Bone marrow smear. 250 by 250 pixels:
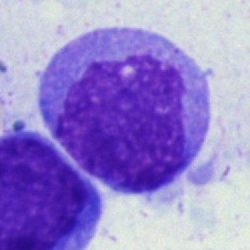Cell type — monocyte.